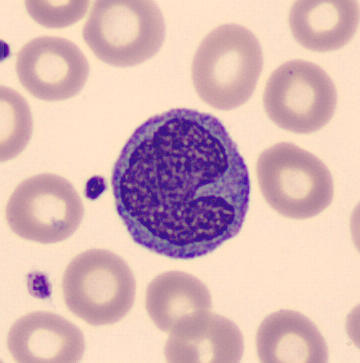
Impression — monocyte.

Peripheral blood film.